Bone marrow smear — 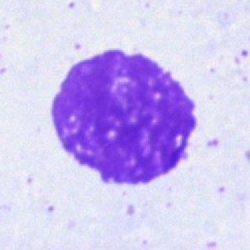 Specimen: bone marrow aspirate smear.
Classification: artefact.